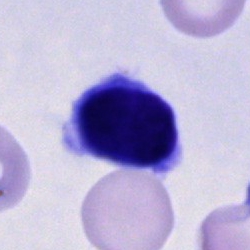 Morphology consistent with an unidentifiable cell.